May-Grünwald-Giemsa stain; 40× oil immersion; bone marrow aspirate smear:
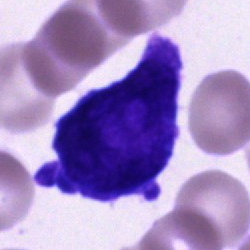
Q: What cell is this?
A: This is an unidentifiable cell.